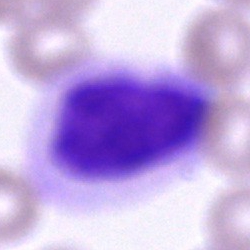
Showing an unidentifiable cell.